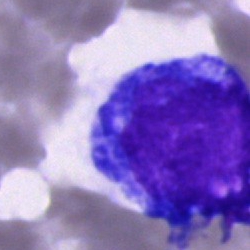 Morphological class = blast cell.